Bone marrow smear · 250 by 250 pixels · cropped around one cell.
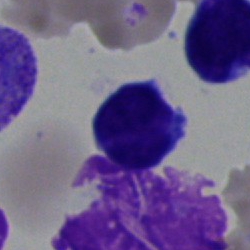
The cell shown is a lymphocyte.